MGG-stained · bone marrow smear · 250 by 250 pixels
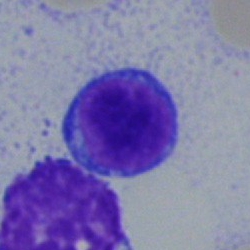
Cell at the center identified as a lymphocyte.